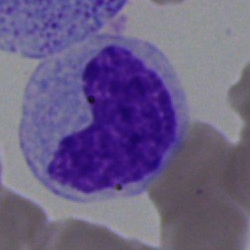
Q: What cell is this?
A: It is a metamyelocyte.